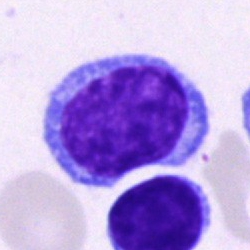 {"cell_type": "lymphocyte", "lineage": "lymphoid"}